Romanowsky-type stain; 400×400; peripheral blood smear:
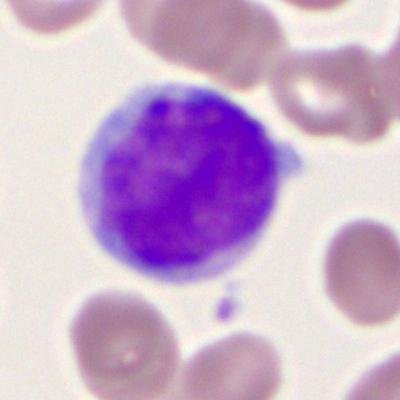
Showing a myeloblast.